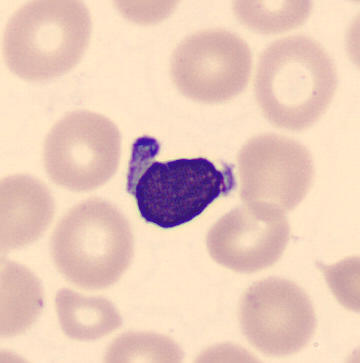 Specimen: peripheral blood smear.
Cell: lymphocyte.
Lineage: lymphoid.